Bone marrow aspirate smear
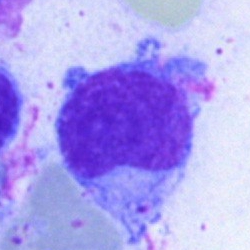

Morphology — hairy cell.